250×250 px. Bone marrow smear. May-Grünwald-Giemsa/Pappenheim stain.
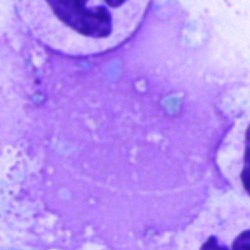
Classification: artefact.